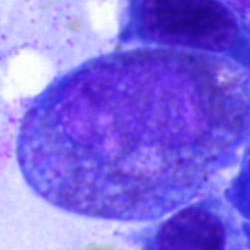Classification: progranulocyte.